Bone marrow aspirate smear: 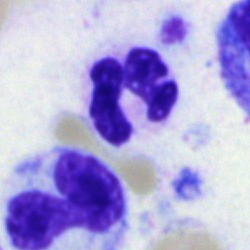 Polymorphonuclear neutrophil.